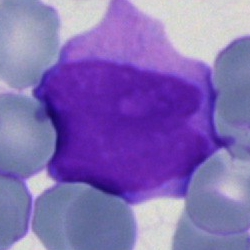
Impression → blast cell.